Cropped around one cell · bone marrow smear:
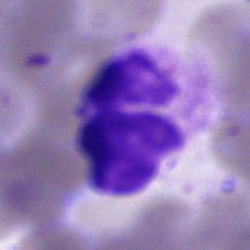{"cell_type": "artefact"}